Bone marrow aspirate smear: 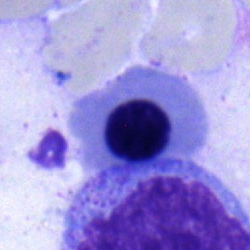

Cell type = erythroblast.